Bone marrow smear: 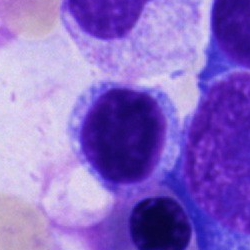

Impression → lymphocyte.